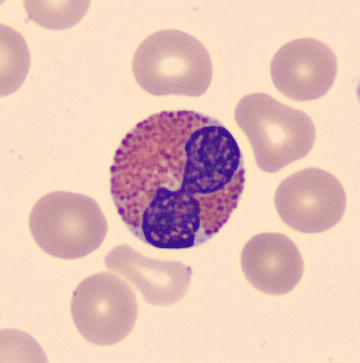

Peripheral blood smear.

Eosinophil.